Bone marrow aspirate smear.
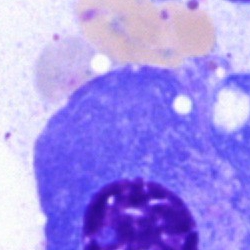 The cell type is plasmacyte.